Bone marrow smear
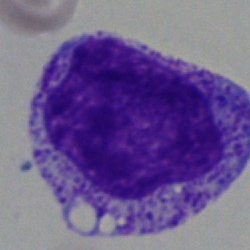

This is a myelocyte.